Bone marrow aspirate smear.
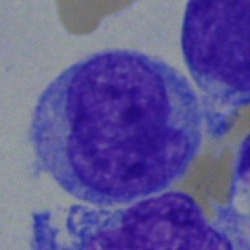 Classification = blast cell.